Bone marrow smear. 40× oil immersion. Field centered on one cell
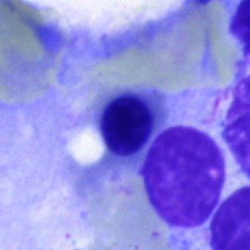The morphological class is nucleated red cell.